Bone marrow smear.
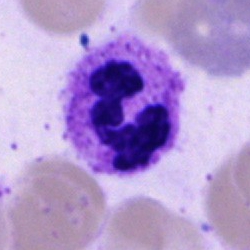

Q: Identify the cell.
A: Neutrophil (segmented).